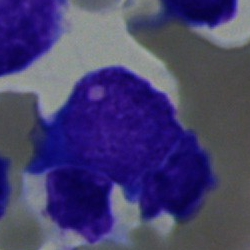

Q: What is shown here?
A: Blast cell.